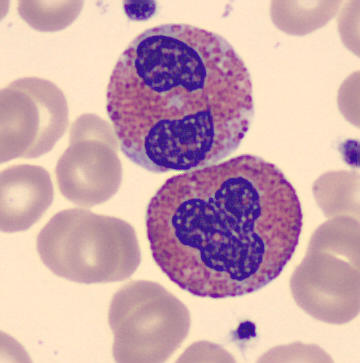Preparation: Peripheral blood smear.
Cell at the center identified as an eosinophil.